Bone marrow smear:
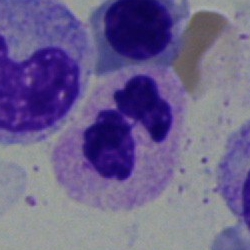 Morphology — neutrophil (segmented).